Bone marrow smear:
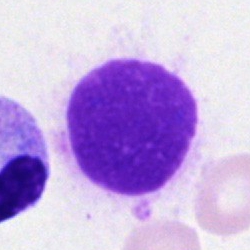Morphology consistent with an artifact.